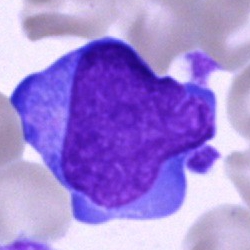
Q: Which cell type is shown here?
A: A blast.